Cropped around one cell · bone marrow smear
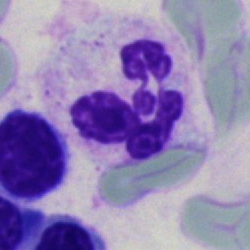Impression → segmented neutrophil.